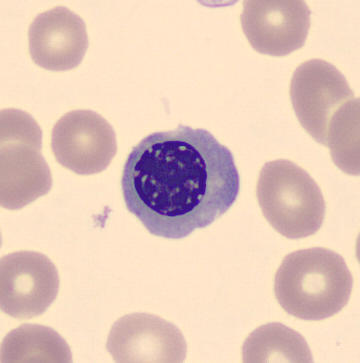

Morphological class: erythroblast.

Preparation: CellaVision DM96. Peripheral blood smear.